Bone marrow aspirate smear.
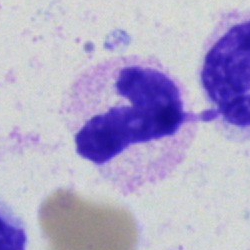
Specimen: bone marrow aspirate smear.
Cell: polymorphonuclear neutrophil.